Bone marrow aspirate smear; 250 by 250 pixels.
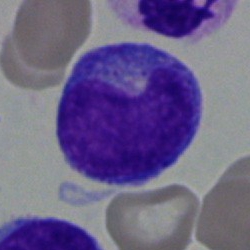

Cell type — blast cell.